Bone marrow aspirate smear: 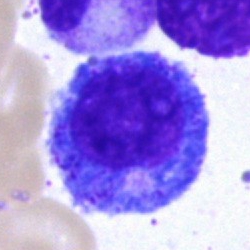

Progranulocyte.